Single-cell crop. Bone marrow smear.
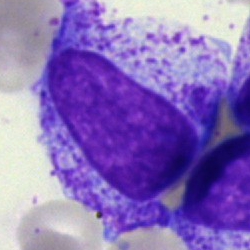 Impression — promyelocyte.